Bone marrow smear; cropped around one cell
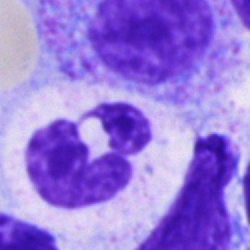

This is a polymorphonuclear neutrophil.